Bone marrow smear — 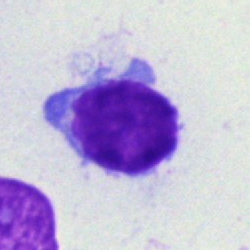

Q: What is shown here?
A: Lymphocyte.